Bone marrow aspirate smear.
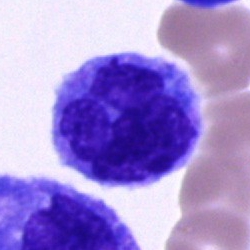This is a monocyte.